May-Grünwald-Giemsa/Pappenheim stain. Bone marrow smear
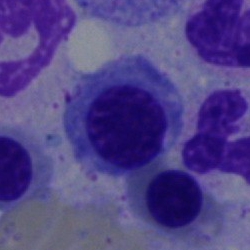 A nucleated red blood cell.